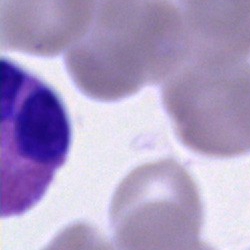

Showing an unidentifiable cell.